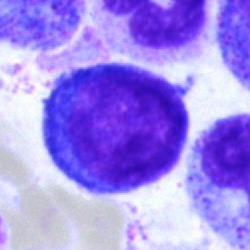

The classification is nucleated red blood cell.